Bone marrow aspirate smear:
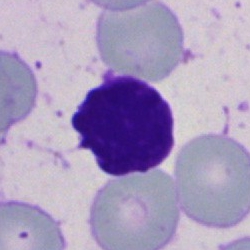
Morphology consistent with an artefact.